Peripheral blood film: 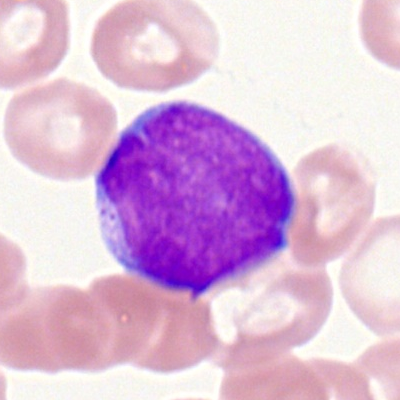
Q: Which cell type is shown here?
A: A myeloblast.